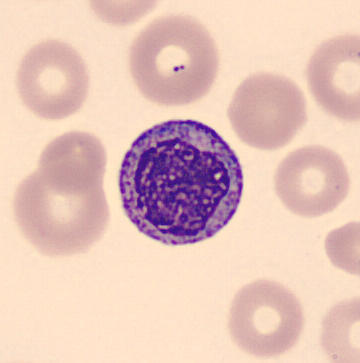

Peripheral blood film; MGG-stained.

The morphological class is myelocyte.